400×400. Peripheral blood smear. Brightfield, 100× oil-immersion objective
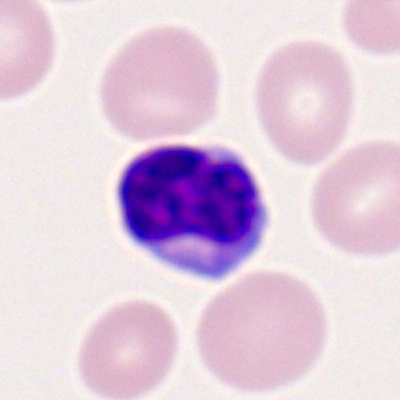

Typical lymphocyte.